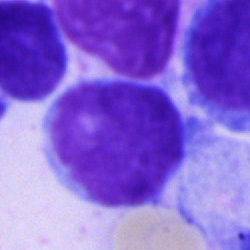
Q: What cell is this?
A: It is a blast.